Bone marrow aspirate smear · Pappenheim-stained: 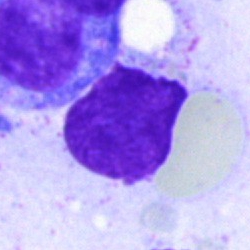Cell at the center identified as an artifact.